Bone marrow aspirate smear:
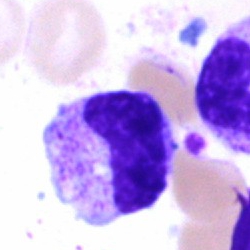 {"cell_type": "stab cell", "lineage": "myeloid"}